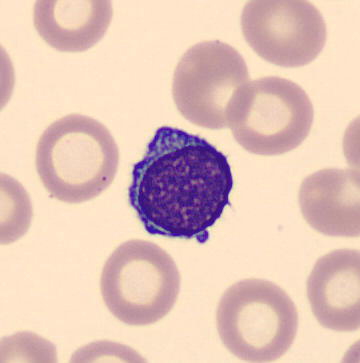
Peripheral blood smear showing a lymphocyte.